40× oil immersion; bone marrow smear: 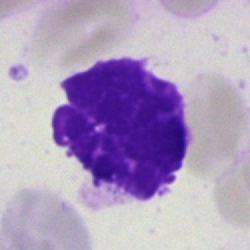 Q: What is shown here?
A: An artifact.